Bone marrow aspirate smear; brightfield microscopy, 40× oil immersion — 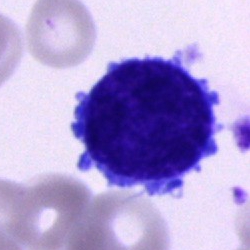 Cell: unidentifiable cell.